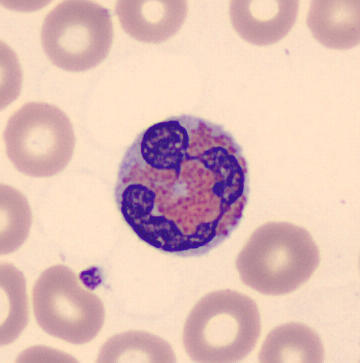 Preparation: Peripheral blood smear. May Grünwald-Giemsa stain.
Q: What is the morphological classification of this cell?
A: It is an eosinophil.